Bone marrow aspirate smear — 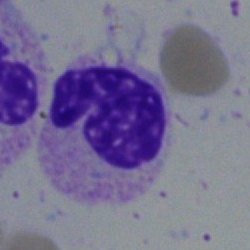Classification — band-form neutrophil.